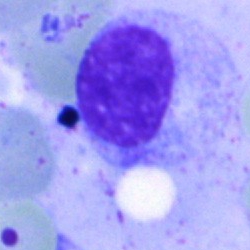

Morphology consistent with an artifact.